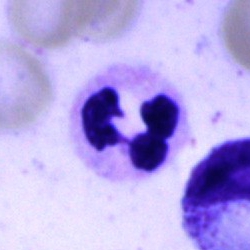
Morphological class — segmented neutrophil.